Bone marrow smear.
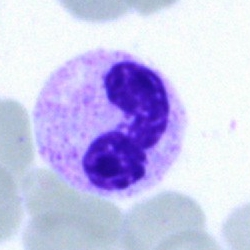{"cell_type": "polymorphonuclear neutrophil", "lineage": "myeloid"}